Bone marrow aspirate smear
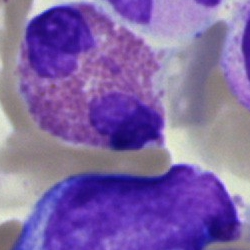 The cell shown is an eosinophil.